Bone marrow aspirate smear · single-cell crop
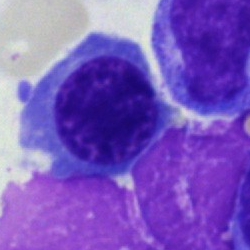Impression → normoblast.